Bone marrow aspirate smear; 250×250 px
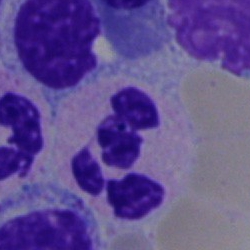 Cell type: segmented neutrophil.